Bone marrow aspirate smear — 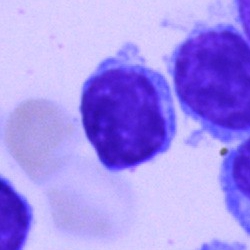
{"cell_type": "lymphocyte"}